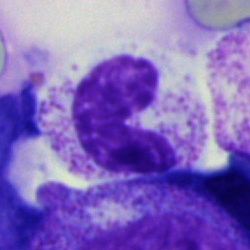
{"cell_type": "band-form neutrophil", "lineage": "myeloid"}